Bone marrow aspirate smear; brightfield, 40× oil-immersion objective.
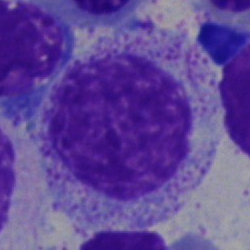The cell shown is a myelocyte.